Bone marrow smear — 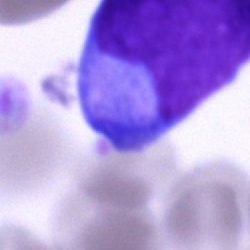The cell type is blast.